Pappenheim-stained; cropped around one cell; bone marrow smear.
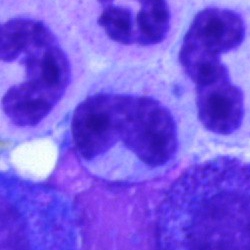Morphology consistent with a neutrophil (band).